Bone marrow smear — 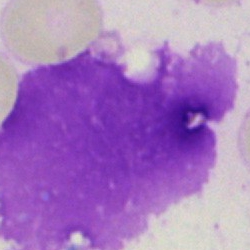 {"cell_type": "artifact"}